Bone marrow smear.
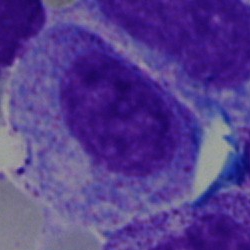Specimen: bone marrow smear.
Cell: progranulocyte.